Field centered on one cell · peripheral blood film — 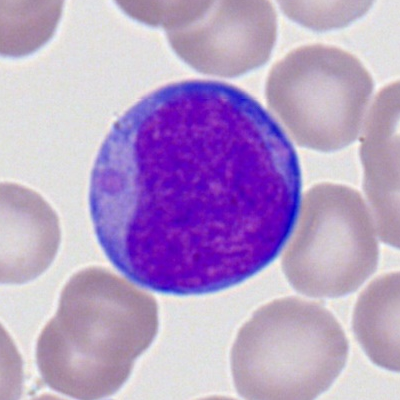 Cell at the center identified as a myeloid blast.